Bone marrow smear:
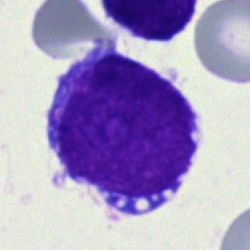 Classification — blast.